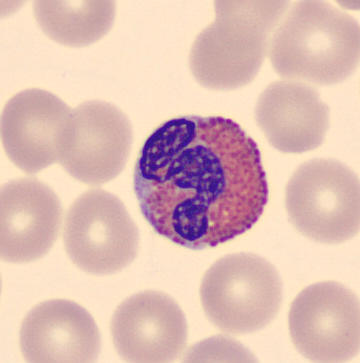Morphology consistent with an eosinophilic granulocyte.